Field centered on one cell; bone marrow aspirate smear: 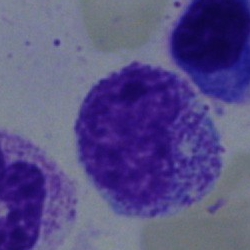Cell = myelocyte.